Peripheral blood smear; 100× oil immersion, 14.14 px/µm; Romanowsky-stained
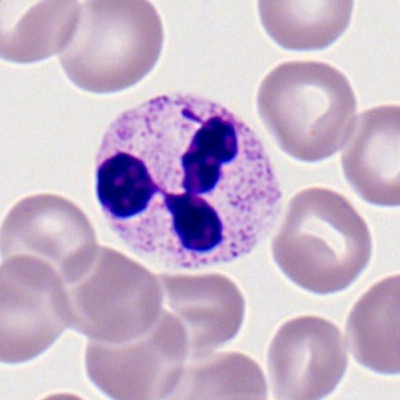 The classification is polymorphonuclear neutrophil.